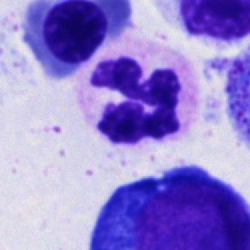 Classification — polymorphonuclear neutrophil.